Bone marrow aspirate smear. 40× oil immersion: 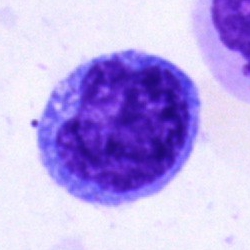

Specimen: bone marrow smear.
Cell: blast cell.